Field centered on one cell; peripheral blood smear; 400 by 400 pixels — 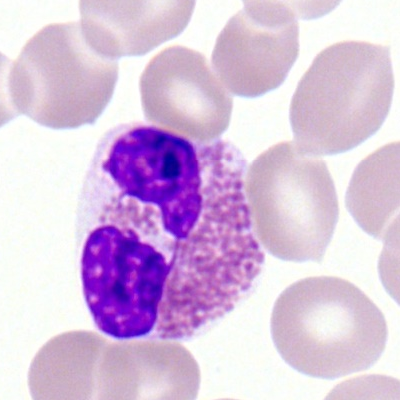Cell at the center identified as an eosinophil.